Single-cell crop; bone marrow smear — 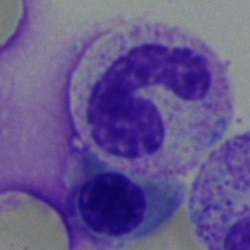 The morphological class is band neutrophil.